100× oil immersion, 14.14 px/µm; peripheral blood smear — 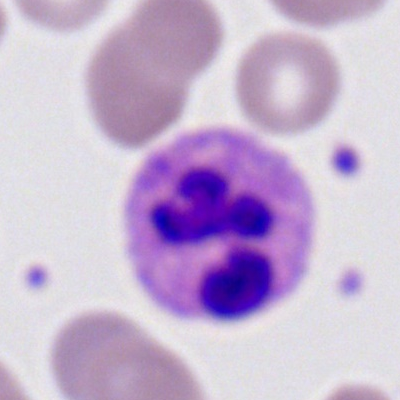 Morphology consistent with a polymorphonuclear neutrophil.